Bone marrow smear · MGG-stained: 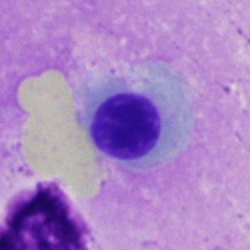 Cell: normoblast.